Bone marrow aspirate smear — 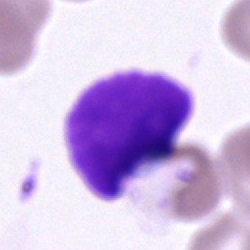 Morphological class — artefact.